Bone marrow aspirate smear:
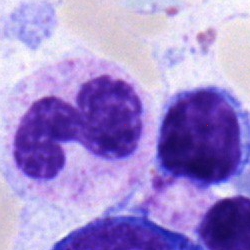 Cell type — band neutrophil.